Bone marrow smear: 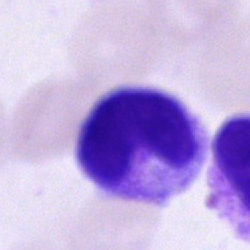{"cell_type": "metamyelocyte"}